Single-cell crop · brightfield microscopy, 40× oil immersion · bone marrow smear: 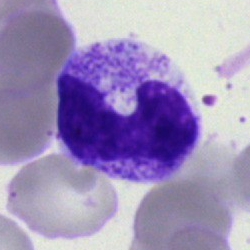
The morphological class is stab cell.